Pappenheim-stained; 250×250 px; bone marrow aspirate smear — 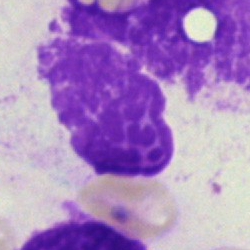

Classification — artefact.